Bone marrow aspirate smear
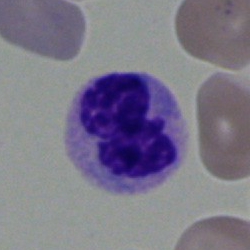Morphology consistent with a neutrophil (segmented).